Image size 250×250. Bone marrow smear: 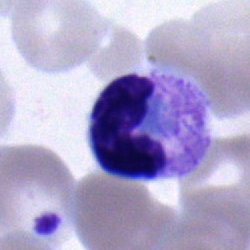Q: Which cell type is shown here?
A: A stab cell.